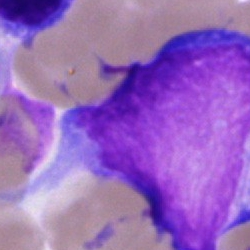This is a blast.